Bone marrow aspirate smear: 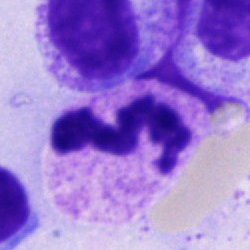The cell type is polymorphonuclear neutrophil.